Bone marrow aspirate smear:
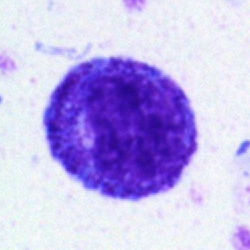Specimen: bone marrow aspirate smear.
Cell type: promyelocyte.
Lineage: myeloid.